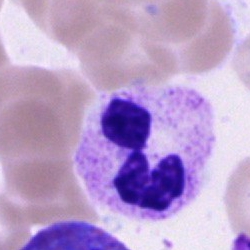This is a segmented neutrophil.